Bone marrow aspirate smear.
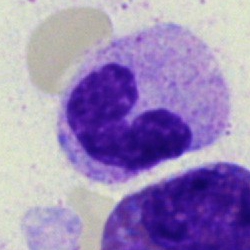Q: What type of cell is this?
A: A band-form neutrophil.